Bone marrow aspirate smear; 250×250 — 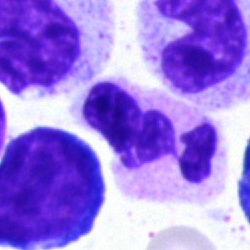 Neutrophil (segmented).